Field centered on one cell; bone marrow aspirate smear
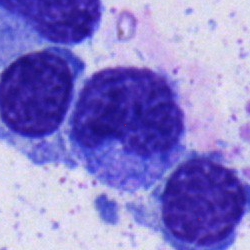 A metamyelocyte.